100× oil immersion. Field centered on one cell. Peripheral blood smear: 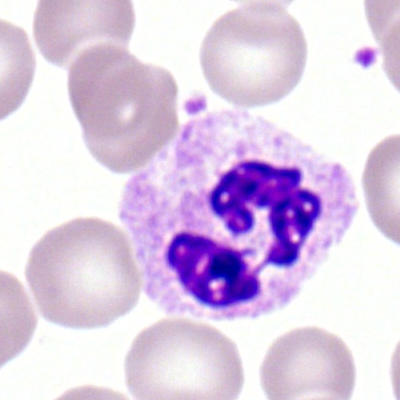 Specimen: peripheral blood film.
Classification: neutrophil (segmented).
Lineage: myeloid.